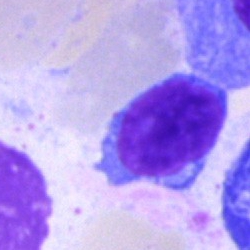 Classification: lymphocyte.